Bone marrow smear · May-Grünwald-Giemsa stain.
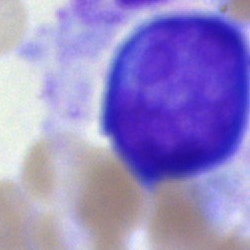
{"cell_type": "blast"}